Bone marrow aspirate smear
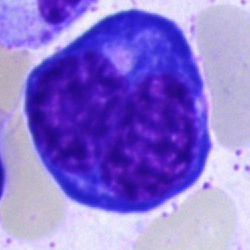
Nucleated red blood cell.